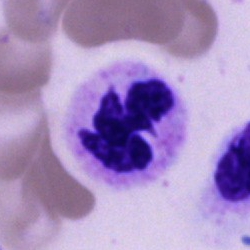
Specimen: bone marrow aspirate smear.
Classification: polymorphonuclear neutrophil.
Lineage: myeloid.